Bone marrow smear. Brightfield microscopy, 40× oil immersion — 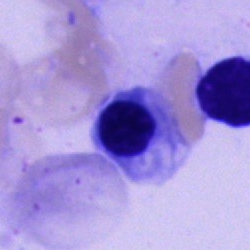Cell: nucleated red blood cell.